Bone marrow smear:
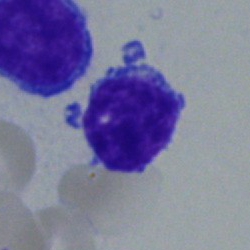 Showing a lymphocyte.